Peripheral blood smear. 400×400: 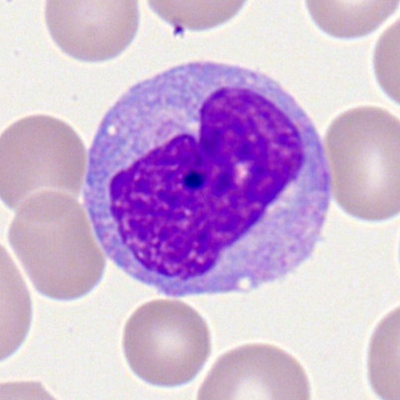 Q: Which cell type is shown here?
A: Monocyte.